Bone marrow aspirate smear.
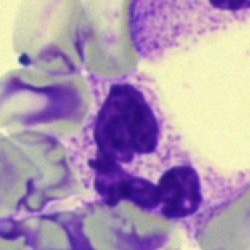Showing a polymorphonuclear neutrophil.